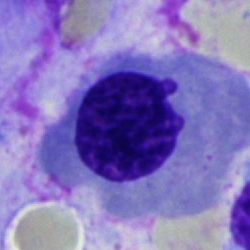
Morphology consistent with a nucleated red cell.